Bone marrow aspirate smear. MGG-stained. Cell of interest centered in the field: 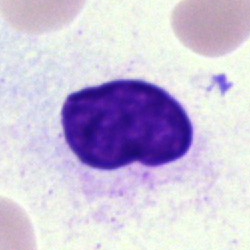 Impression → artefact.